250 by 250 pixels. Bone marrow smear — 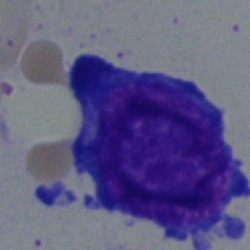
Pronormoblast.